May-Grünwald-Giemsa stain; image size 250×250; bone marrow aspirate smear:
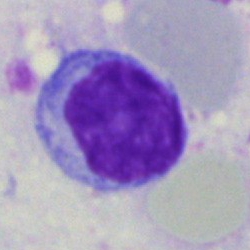Morphological class: lymphocyte.